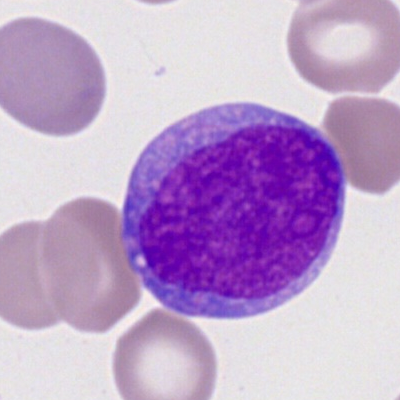A myeloid blast on a peripheral blood smear.